Pappenheim-stained; bone marrow aspirate smear — 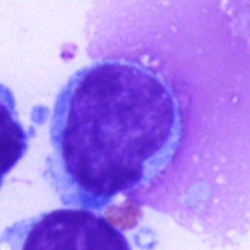

Cell type = lymphocyte.